400 by 400 pixels; peripheral blood film
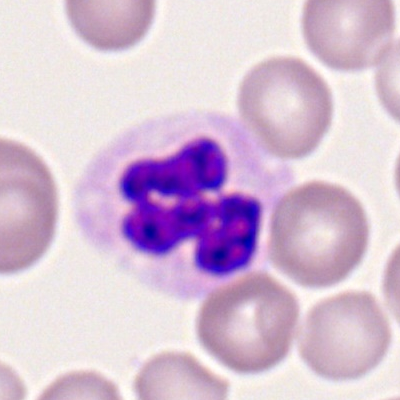 Q: Which cell type is shown here?
A: A segmented neutrophil.